Bone marrow aspirate smear — 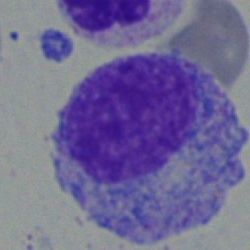

Specimen: bone marrow aspirate smear.
Morphological class: myelocyte.
Lineage: myeloid.